Bone marrow aspirate smear
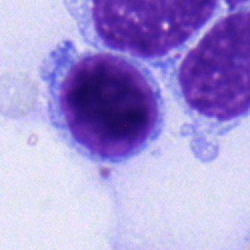
Showing a lymphocyte.